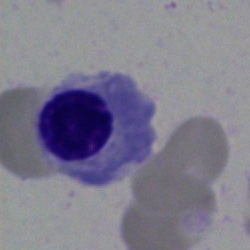

Morphology consistent with a nucleated red cell.